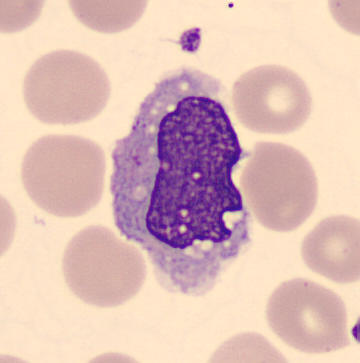Peripheral blood film.
Q: Which cell type is shown here?
A: It is a monocyte.